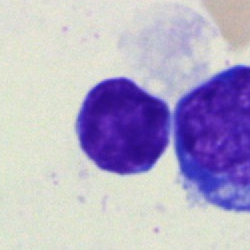
Morphology → lymphocyte.